Bone marrow aspirate smear: 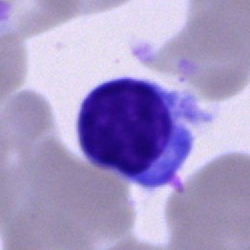
Morphology — lymphocyte.